250×250 px. Bone marrow smear: 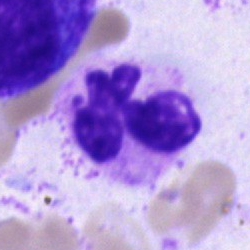

Cell: neutrophil (segmented).